Bone marrow aspirate smear.
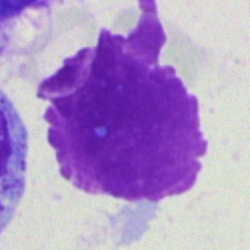 Q: What is shown here?
A: Artefact.